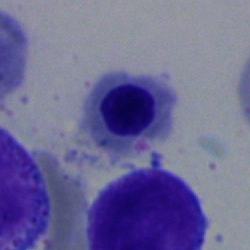Specimen: bone marrow smear.
Cell type: erythroblast.